Peripheral blood film; cell of interest centered in the field — 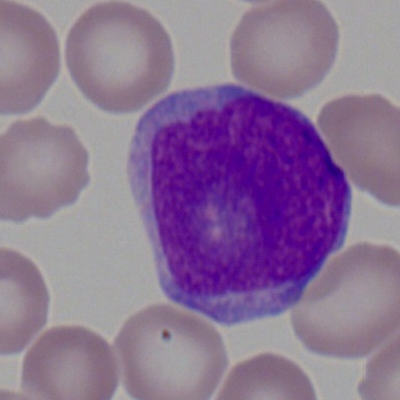Cell = myeloid blast.